Bone marrow smear; May-Grünwald-Giemsa stain: 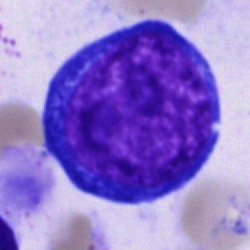 The morphological class is pronormoblast.